Bone marrow smear. 250 by 250 pixels: 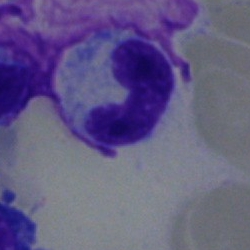

Cell type — band-form neutrophil.